Bone marrow smear. Image size 250×250.
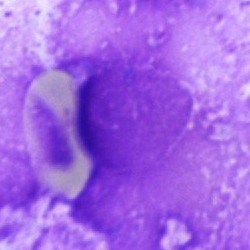

An artifact.